Bone marrow aspirate smear — 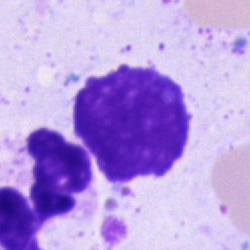Artifact.